Bone marrow aspirate smear: 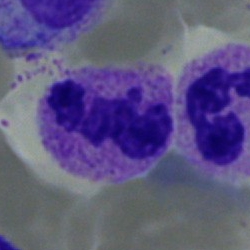The cell shown is a polymorphonuclear neutrophil.